Bone marrow aspirate smear; single-cell crop
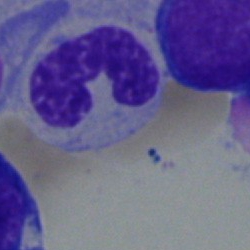 The cell type is band neutrophil.